Bone marrow aspirate smear.
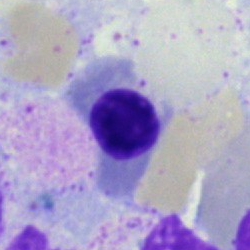

Impression → nucleated red blood cell.